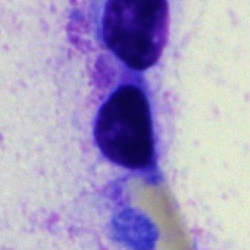

Bone marrow smear showing an artefact.